Bone marrow aspirate smear — 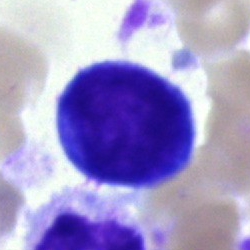Morphology consistent with a blast cell.